Bone marrow aspirate smear; cell of interest centered in the field
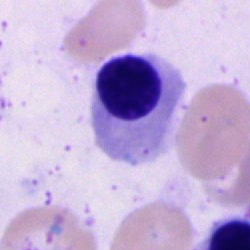
Morphology consistent with a nucleated red blood cell.